MGG-stained · bone marrow aspirate smear.
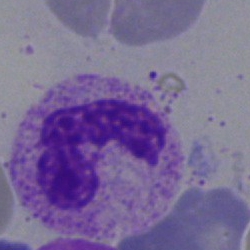 Q: What is shown here?
A: Neutrophil (segmented).